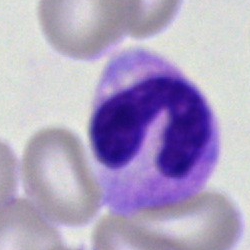

A band-form neutrophil.